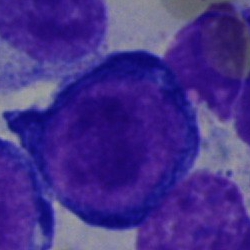

Single-cell crop from a bone marrow smear: proerythroblast.